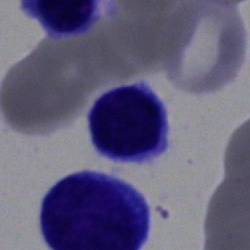

Bone marrow smear showing a lymphocyte.